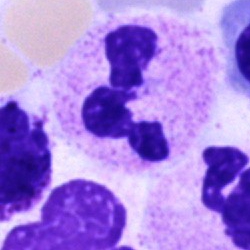

Classification: segmented neutrophil.